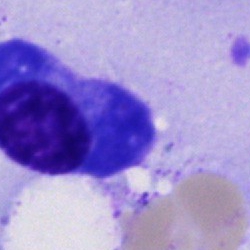

Q: Which cell type is shown here?
A: It is a plasmacyte.